MGG-stained. Bone marrow smear.
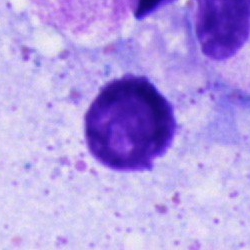
Morphological class = artifact.